MGG-stained; 250×250; bone marrow aspirate smear:
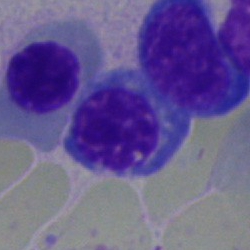

Q: What is the morphological classification of this cell?
A: It is an erythroblast.